Bone marrow smear
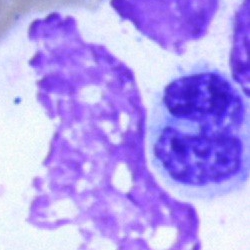Specimen: bone marrow aspirate smear.
Cell: artifact.